Bone marrow smear; brightfield, 40× oil-immersion objective:
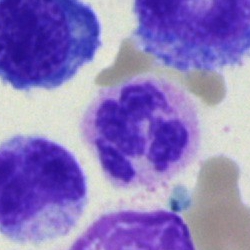 Morphology → neutrophil (segmented).